Bone marrow aspirate smear. Cell of interest centered in the field: 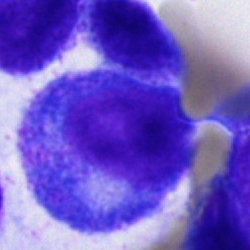 Cell at the center identified as a progranulocyte.